Bone marrow aspirate smear. MGG-stained.
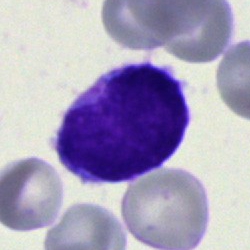

Cell type — blast cell.